250 by 250 pixels · bone marrow smear:
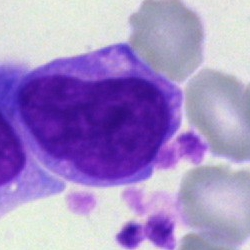

Cell = blast.